Bone marrow aspirate smear — 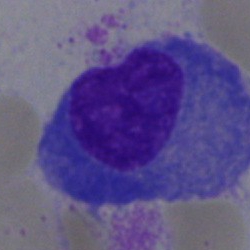
Q: What type of cell is this?
A: A plasma cell.